Brightfield microscopy, 40× oil immersion · bone marrow aspirate smear · single-cell crop
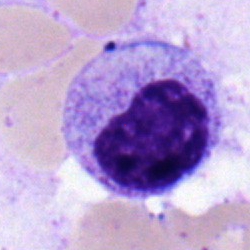
Impression — metamyelocyte.